250×250 px · bone marrow smear · May-Grünwald-Giemsa/Pappenheim stain — 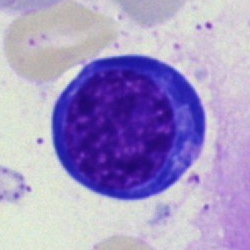

Q: What is shown here?
A: This is a nucleated red blood cell.